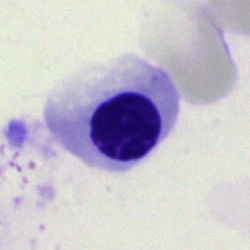
Morphological class = nucleated red cell.